Bone marrow smear:
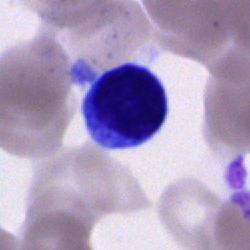 Q: What cell is this?
A: Lymphocyte.